Bone marrow smear.
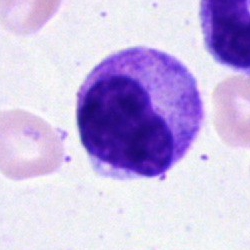

Metamyelocyte.